Bone marrow aspirate smear: 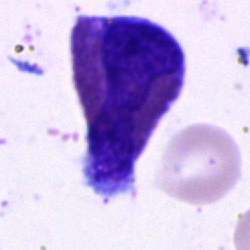
{"cell_type": "eosinophilic granulocyte", "lineage": "myeloid"}